Bone marrow aspirate smear
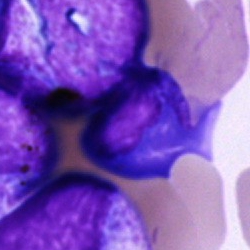
Cell at the center identified as an artifact.